Bone marrow smear · Pappenheim-stained.
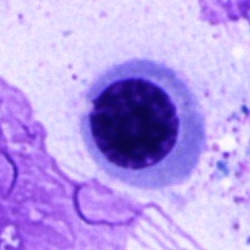Q: What is the morphological classification of this cell?
A: A nucleated red blood cell.